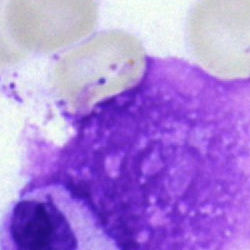
The morphological class is artefact.